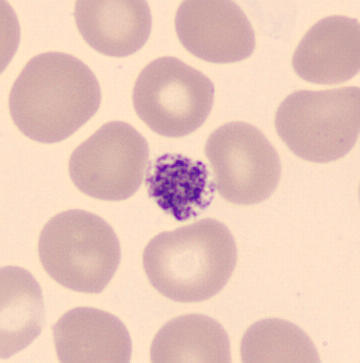
Classification: thrombocyte.

Peripheral blood smear; 360×363.